Bone marrow smear — 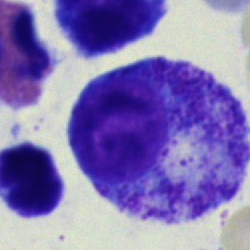 Cell at the center identified as a progranulocyte.